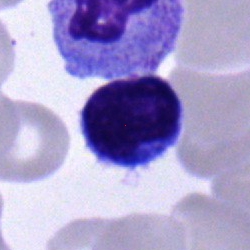

Specimen: bone marrow aspirate smear.
Morphological class: lymphocyte.
Lineage: lymphoid.